Image size 250×250. Bone marrow smear
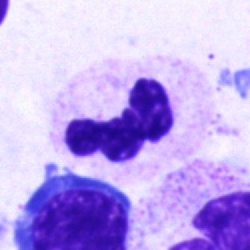

Morphology consistent with a polymorphonuclear neutrophil.